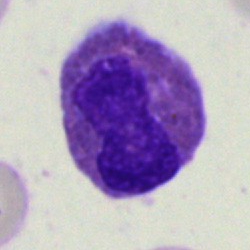 Bone marrow aspirate smear, cell at the center — eosinophil.